Image size 250×250 · bone marrow aspirate smear — 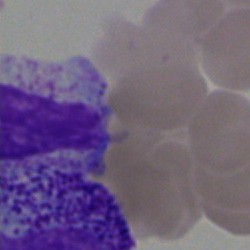
Showing an unidentifiable cell.